Bone marrow aspirate smear — 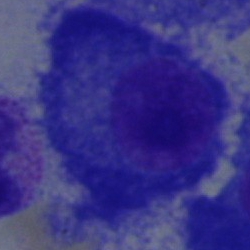

Specimen: bone marrow smear.
Cell: plasmacyte.
Lineage: lymphoid.